40× oil immersion · single-cell crop · bone marrow aspirate smear:
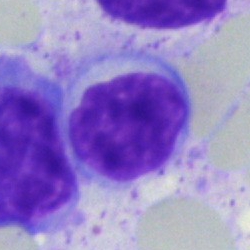This is a nucleated red blood cell.